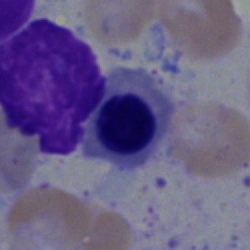 Morphology consistent with an erythroblast.